Bone marrow aspirate smear. Cropped around one cell. Brightfield, 40× oil-immersion objective: 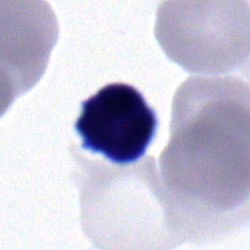 This is a lymphocyte.